Brightfield, 40× oil-immersion objective. 250×250 px. Bone marrow smear — 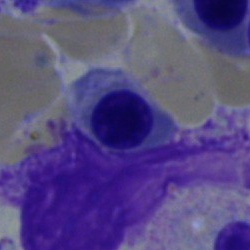 Cell type = nucleated red cell.